Bone marrow aspirate smear · 250×250 px: 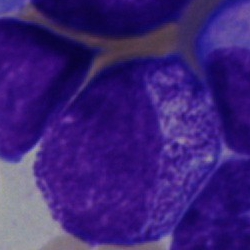

The cell shown is a myelocyte.